40× oil immersion; bone marrow aspirate smear; 250×250 px: 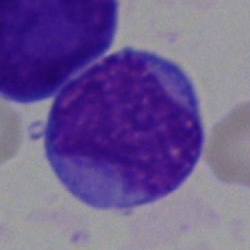 Q: What cell is this?
A: Blast cell.